Bone marrow smear · single-cell crop · MGG-stained — 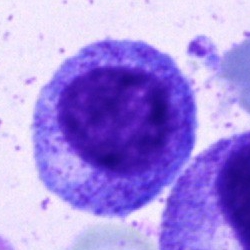

The cell shown is a progranulocyte.